Peripheral blood smear · image size 360×363: 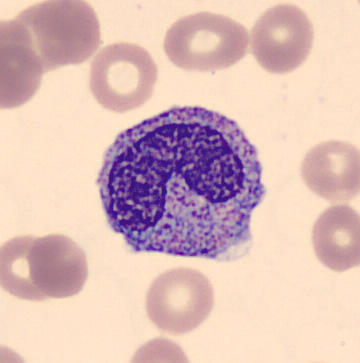Cell: metamyelocyte.